Bone marrow smear:
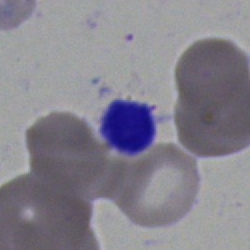 Q: What is shown here?
A: This is an artifact.